Bone marrow smear:
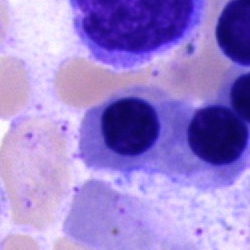 Q: What is the morphological classification of this cell?
A: This is a nucleated red cell.